Bone marrow aspirate smear: 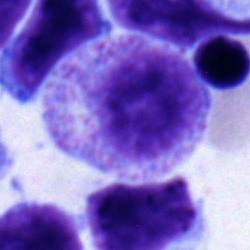A myelocyte.